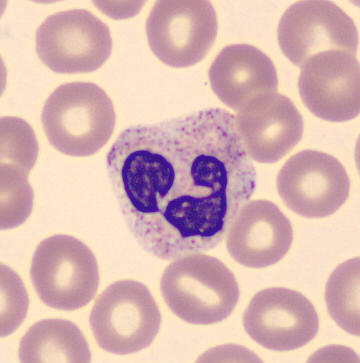 Acquisition: May-Grünwald-Giemsa-stained. Imaged on a CellaVision DM96 analyser. Peripheral blood smear. Morphology consistent with a neutrophil (segmented).